250×250. Bone marrow aspirate smear.
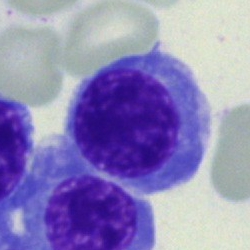
Morphology — normoblast.